Bone marrow aspirate smear: 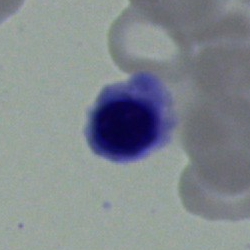

Q: What cell is this?
A: Nucleated red blood cell.